Bone marrow aspirate smear. Brightfield, 40× oil-immersion objective
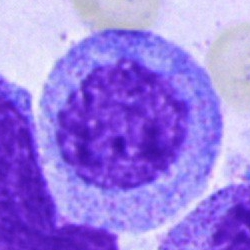

Cell type — progranulocyte.